Bone marrow smear · 250×250.
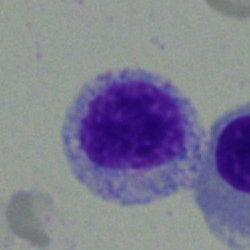

Impression → myelocyte.